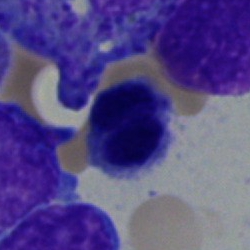

Q: What is the morphological classification of this cell?
A: This is a nucleated red blood cell.